Bone marrow smear:
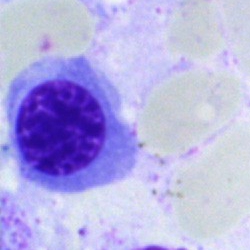
Impression → normoblast.